40× objective, oil immersion; bone marrow smear.
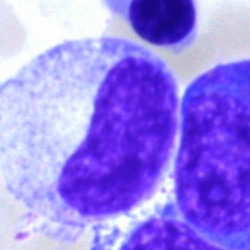Q: Which cell type is shown here?
A: It is a metamyelocyte.